Bone marrow aspirate smear — 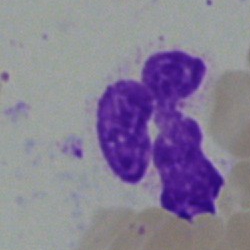The cell shown is a basophil.